Brightfield microscopy, 40× oil immersion; bone marrow aspirate smear.
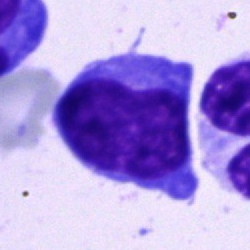

{"cell_type": "blast"}